MGG-stained · bone marrow smear
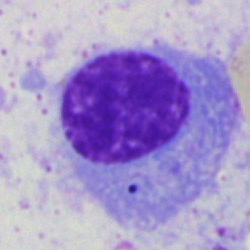

Q: Identify the cell.
A: A plasmacyte.